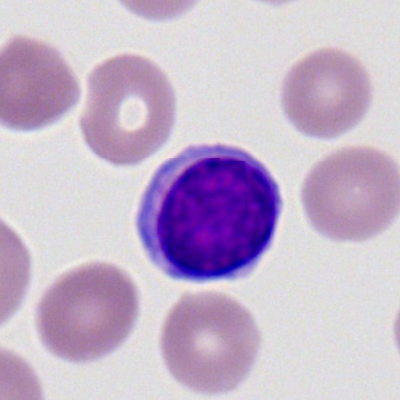
Q: Which cell type is shown here?
A: A lymphocyte.